Pappenheim-stained. 250×250 px. Bone marrow aspirate smear:
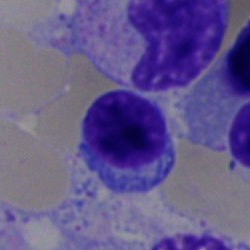

Lymphocyte.